Peripheral blood film; field centered on one cell: 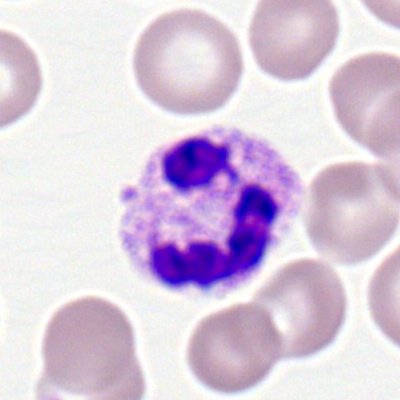Q: What cell is this?
A: It is a segmented neutrophil.